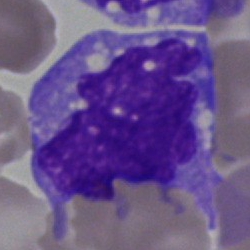 Q: What is shown here?
A: Monocyte.